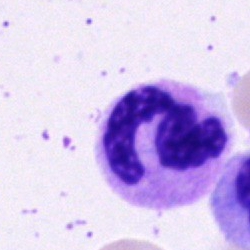
Morphology → polymorphonuclear neutrophil.